Bone marrow smear — 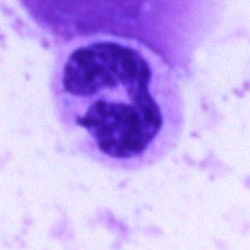 Morphology consistent with a neutrophil (segmented).